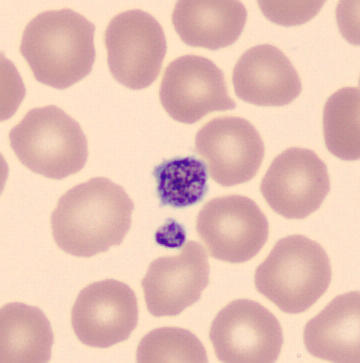 Acquisition: MGG-stained; peripheral blood film.

Classification = thrombocyte.